Bone marrow smear
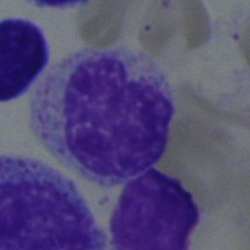
Classification — myelocyte.